Peripheral blood film · 100× oil immersion · Romanowsky-stained — 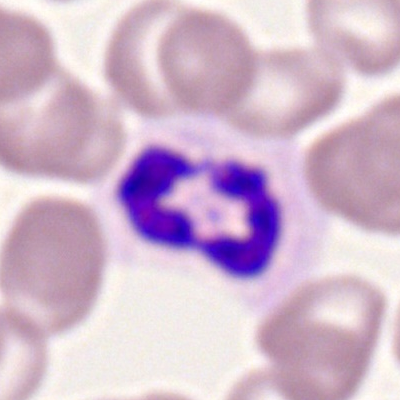
The classification is polymorphonuclear neutrophil.